Bone marrow aspirate smear.
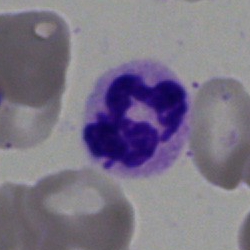Cell: segmented neutrophil.